Cell of interest centered in the field. Brightfield, 40× oil-immersion objective. Bone marrow smear — 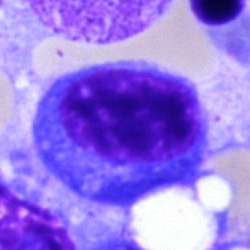
Showing a plasma cell.